Bone marrow aspirate smear — 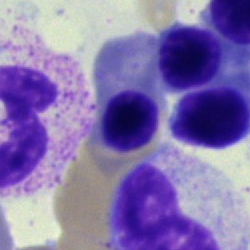

Classification = nucleated red blood cell.